250×250 · bone marrow smear: 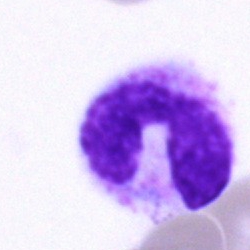Morphology consistent with a neutrophil (band).